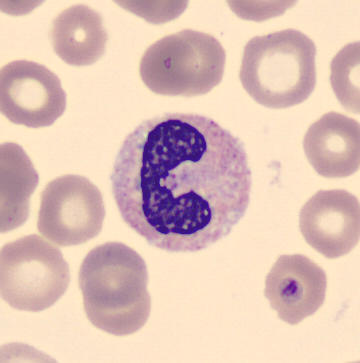
Q: What is the morphological classification of this cell?
A: This is a band-form neutrophil.